Bone marrow aspirate smear
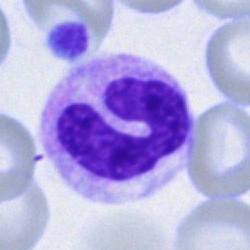
The morphological class is segmented neutrophil.